Bone marrow smear:
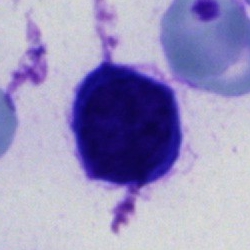

Q: What type of cell is this?
A: It is an unidentifiable cell.